Bone marrow smear:
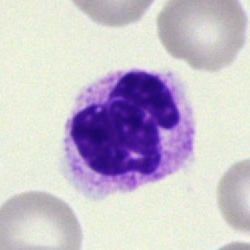
Cell = polymorphonuclear neutrophil.